250 by 250 pixels · bone marrow aspirate smear · field centered on one cell
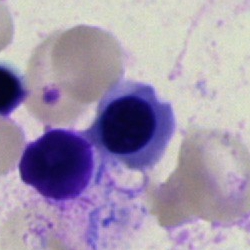
Morphological class = nucleated red cell.